Field centered on one cell · bone marrow aspirate smear · 40× oil immersion: 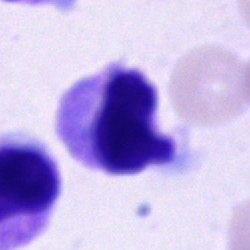

Q: Which cell type is shown here?
A: A neutrophil (segmented).